Peripheral blood film: 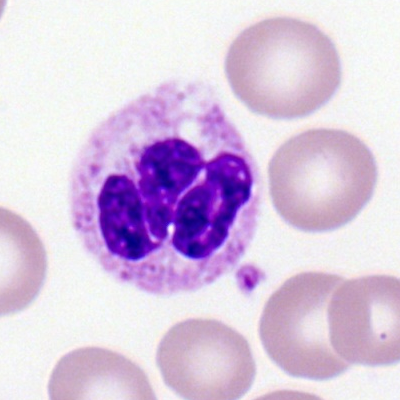

Q: What cell is this?
A: It is a neutrophil (segmented).